Field centered on one cell. Bone marrow aspirate smear. 250×250:
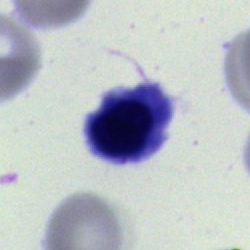
Q: What is shown here?
A: Nucleated red cell.